Bone marrow smear; cropped around one cell; May-Grünwald-Giemsa/Pappenheim stain:
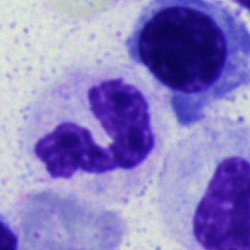Neutrophil (segmented).